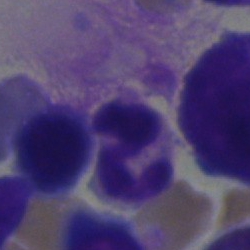
Morphology consistent with a segmented neutrophil.